Bone marrow smear — 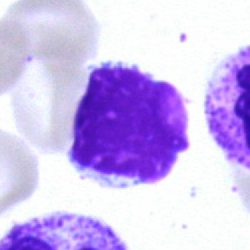 Q: What is shown here?
A: Artefact.